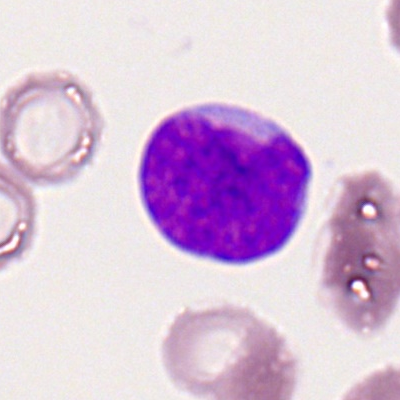
Peripheral blood film, cell at the center — myeloid blast.